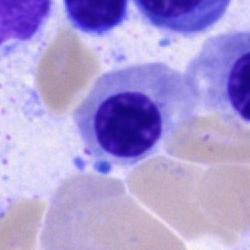
A nucleated red blood cell on a bone marrow smear.